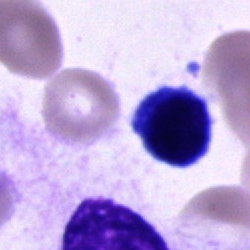Bone marrow smear showing an unidentifiable cell.